Bone marrow aspirate smear:
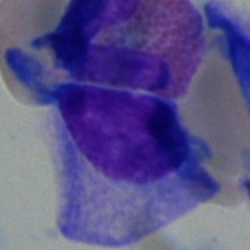

{"cell_type": "plasma cell", "lineage": "lymphoid"}